Bone marrow smear.
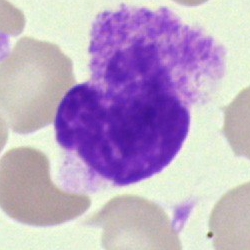Morphology consistent with an unidentifiable cell.